Bone marrow aspirate smear.
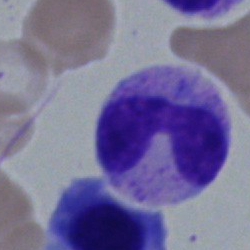

Specimen: bone marrow smear.
Morphological class: neutrophil (band).
Lineage: myeloid.